Peripheral blood smear — 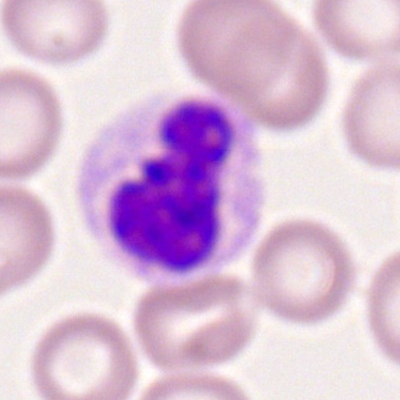Classification = polymorphonuclear neutrophil.